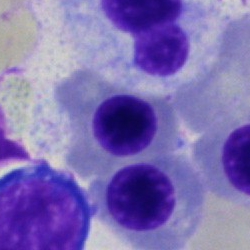

Morphological class = nucleated red blood cell.